Bone marrow smear. Image size 250×250
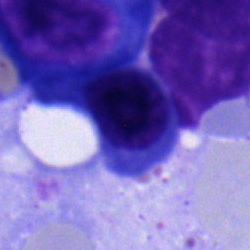 Cell at the center identified as a normoblast.